400 by 400 pixels. Peripheral blood film:
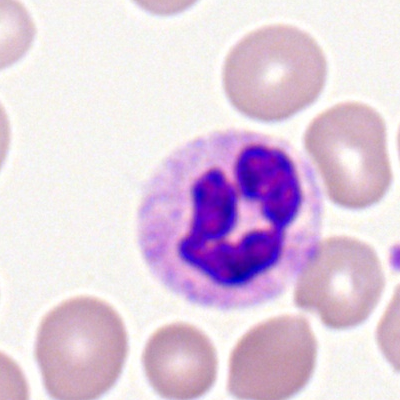 Cell = neutrophil (segmented).